Bone marrow aspirate smear — 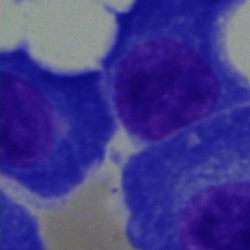
Cell at the center identified as a plasmacyte.